Bone marrow aspirate smear:
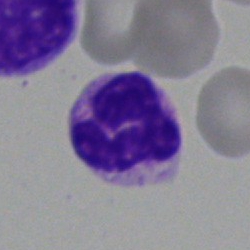

Showing a neutrophil (segmented).